Bone marrow smear: 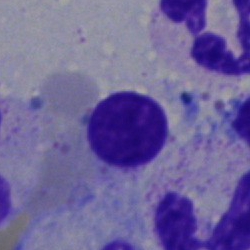Q: Which cell type is shown here?
A: It is a lymphocyte.